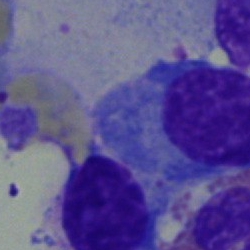
Cell type: plasma cell.